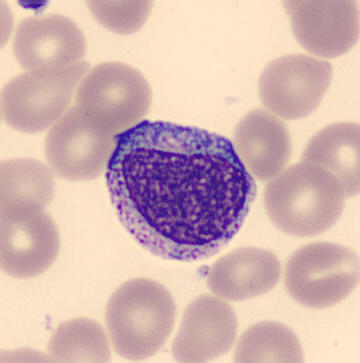This is a myelocyte. Preparation: Peripheral blood film · 360×363.